Bone marrow aspirate smear.
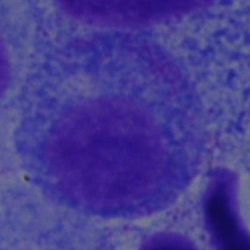 {"cell_type": "promyelocyte", "lineage": "myeloid"}